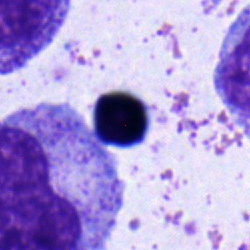

Bone marrow aspirate smear, cell at the center — nucleated red blood cell.